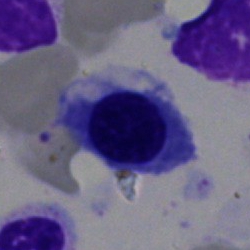Nucleated red cell.